Peripheral blood film; single-cell crop; 400 by 400 pixels
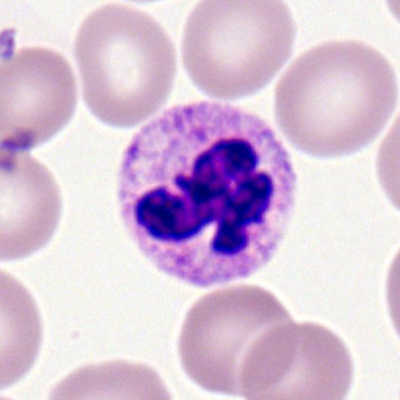

Cell: polymorphonuclear neutrophil.